Cropped around one cell; Pappenheim-stained; bone marrow smear — 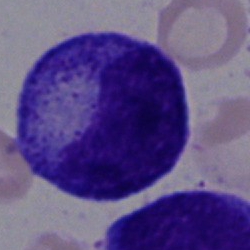Q: Which cell type is shown here?
A: It is a promyelocyte.